May-Grünwald-Giemsa/Pappenheim stain; bone marrow smear: 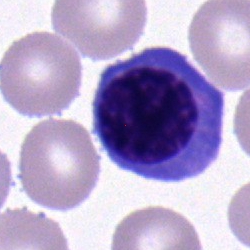

Morphological class = nucleated red cell.